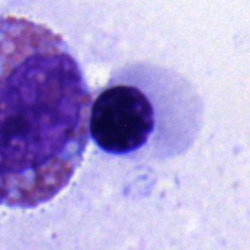

Morphological class — nucleated red cell.